Bone marrow aspirate smear.
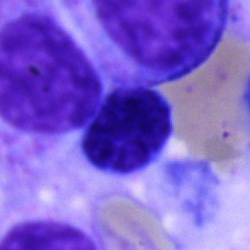

Morphology consistent with an unidentifiable cell.